Bone marrow smear — 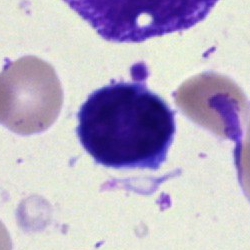This is a lymphocyte.